Romanowsky-stained; peripheral blood smear
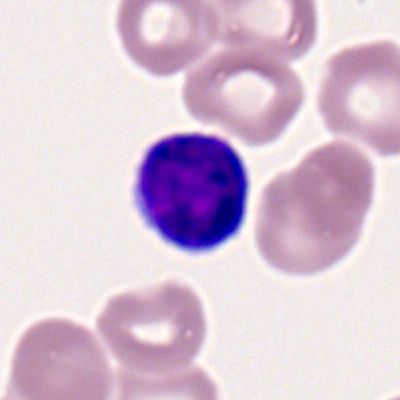 Cell = typical lymphocyte.